Cell of interest centered in the field · bone marrow smear: 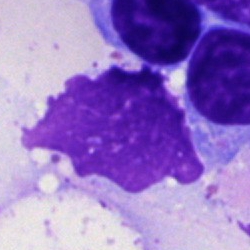{"cell_type": "artefact"}